May-Grünwald-Giemsa stain. 250×250 px. Bone marrow aspirate smear — 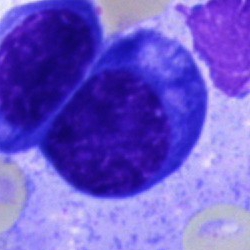
Q: Which cell type is shown here?
A: Erythroblast.